Bone marrow smear. Brightfield microscopy, 40× oil immersion
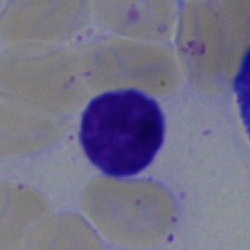

Morphological class: neutrophil (segmented).